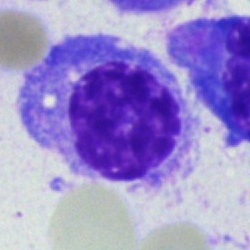A plasmacyte.